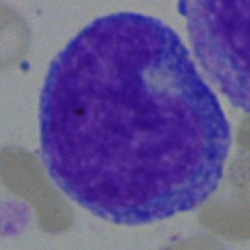

Progranulocyte.